Bone marrow smear.
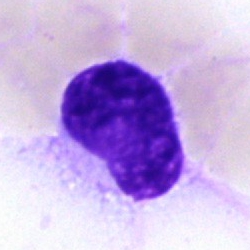The cell type is hairy cell.